Brightfield microscopy, 40× oil immersion. Bone marrow smear: 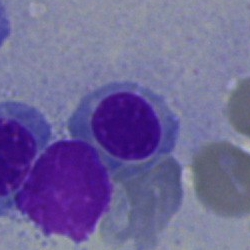
Cell — erythroblast.